Bone marrow smear. 250×250 px. Brightfield, 40× oil-immersion objective: 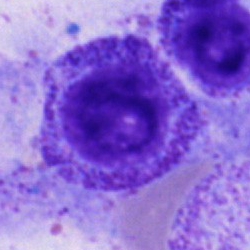Cell: promyelocyte.